Bone marrow aspirate smear; cropped around one cell: 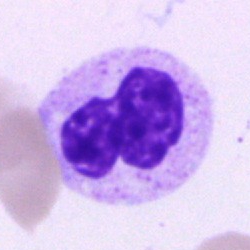

Morphological class — neutrophil (segmented).